Bone marrow aspirate smear
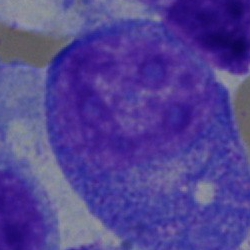 Morphological class = promyelocyte.